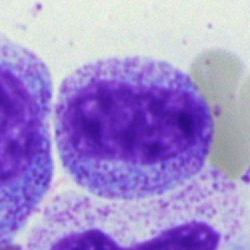

Bone marrow smear showing a myelocyte.